Bone marrow smear — 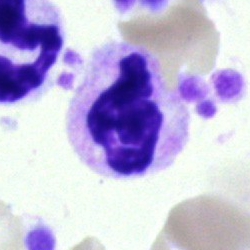 This is a neutrophil (segmented).